Image size 250×250. Bone marrow aspirate smear. MGG-stained: 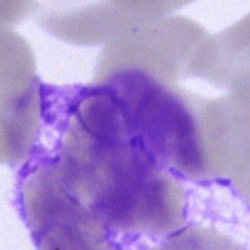

Artifact.